Bone marrow smear
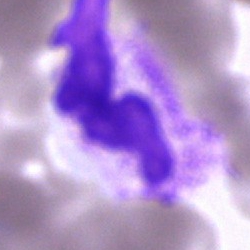The cell shown is a neutrophil (segmented).